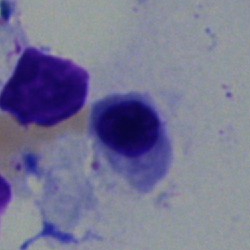Nucleated red cell.